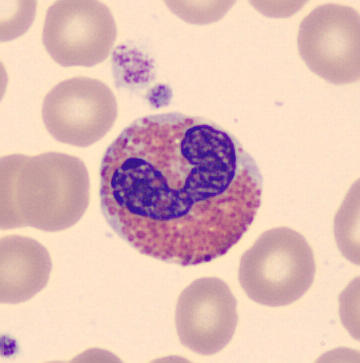 Field centered on one cell; peripheral blood film; image size 360×363. Cell — eosinophil.